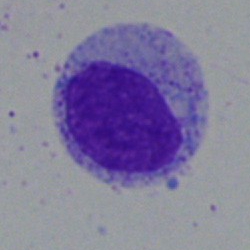Single-cell crop from a bone marrow smear: myelocyte.